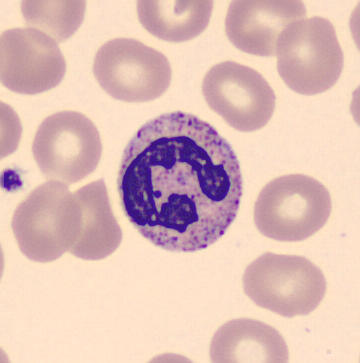 Image: Peripheral blood smear. CellaVision DM96 digital cell image. MGG stain.

Q: What is shown here?
A: It is a segmented neutrophil.